Bone marrow smear
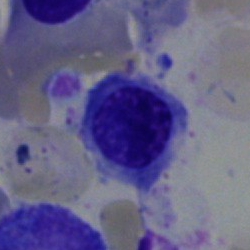Q: Which cell type is shown here?
A: This is a normoblast.